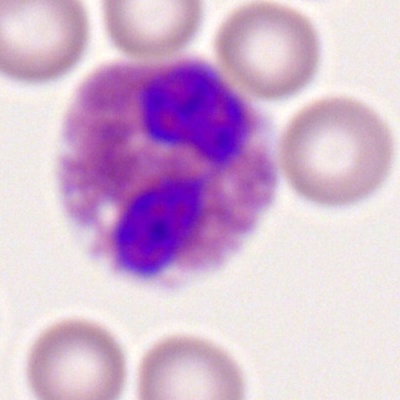
Morphology — eosinophilic granulocyte.